Bone marrow smear · MGG-stained · field centered on one cell.
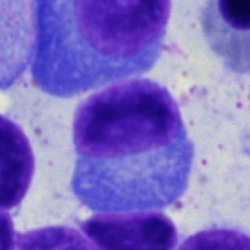Cell type = plasma cell.